Bone marrow aspirate smear: 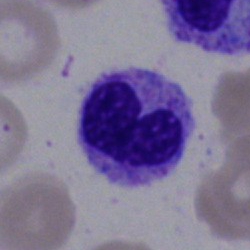

Cell at the center identified as a band-form neutrophil.